Bone marrow smear; 40× oil immersion; May-Grünwald-Giemsa/Pappenheim stain
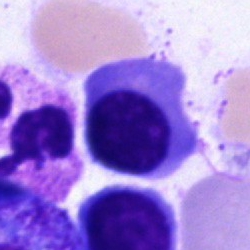 Nucleated red cell.